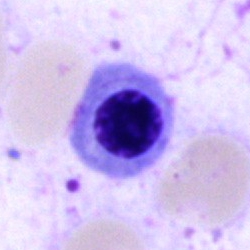Specimen: bone marrow aspirate smear.
Classification: nucleated red blood cell.